Bone marrow aspirate smear · 250×250
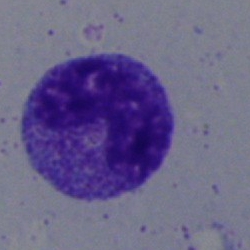
Q: Which cell type is shown here?
A: This is a band-form neutrophil.